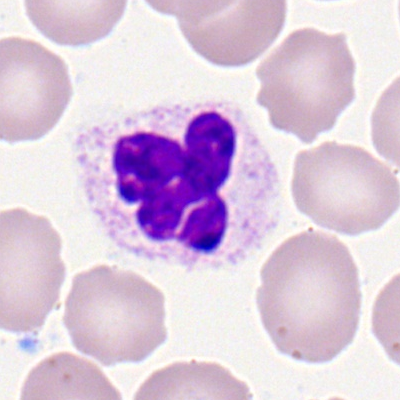

Morphology consistent with a polymorphonuclear neutrophil.